Bone marrow aspirate smear.
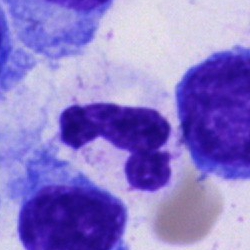A polymorphonuclear neutrophil.